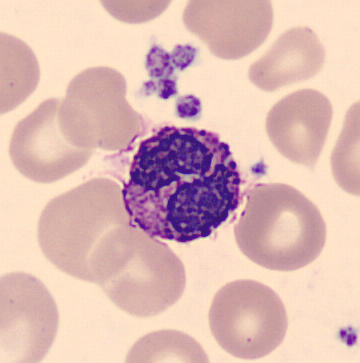Q: What cell is this?
A: A basophilic granulocyte. Peripheral blood film.